Bone marrow smear — 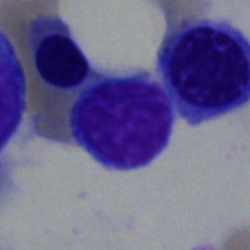A lymphocyte.